Bone marrow smear — 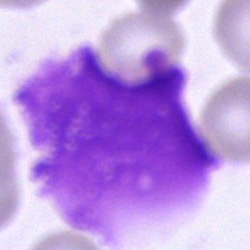An artefact.